Bone marrow smear:
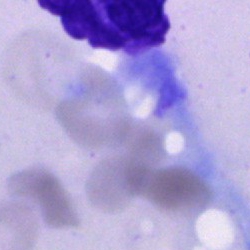 {"cell_type": "artefact"}